Bone marrow smear
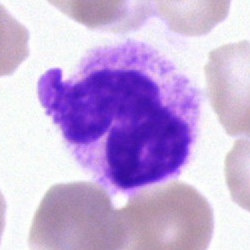
Specimen: bone marrow aspirate smear.
Cell type: artifact.